Bone marrow smear: 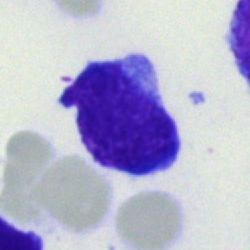

Showing a blast.